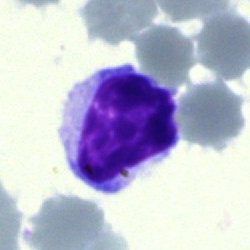 Cell at the center identified as a lymphocyte.